Bone marrow aspirate smear · brightfield, 40× oil-immersion objective
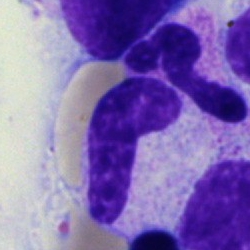Q: What is shown here?
A: This is a band neutrophil.